Bone marrow aspirate smear. MGG-stained:
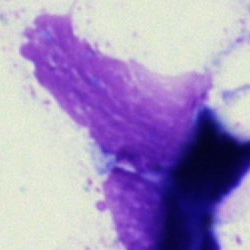
Cell type — artifact.